100× oil immersion, 14.14 px/µm; peripheral blood smear; 400×400 px — 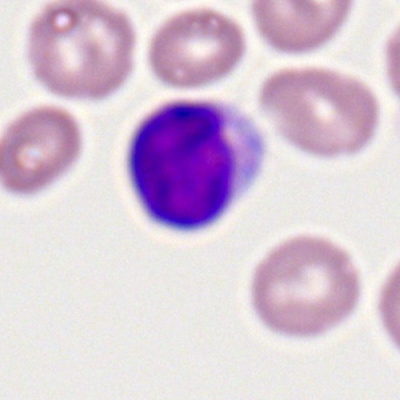Classification: lymphocyte.